Cropped around one cell. Bone marrow smear
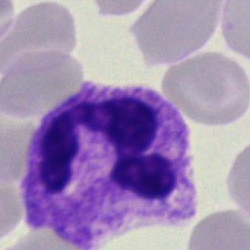

{"cell_type": "polymorphonuclear neutrophil", "lineage": "myeloid"}